May-Grünwald-Giemsa/Pappenheim stain · bone marrow smear — 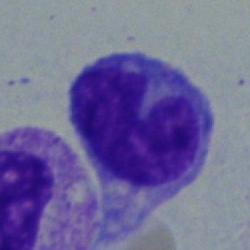
Q: What is the morphological classification of this cell?
A: A monocyte.